Bone marrow smear:
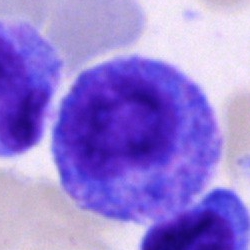 Q: What type of cell is this?
A: It is a progranulocyte.